May-Grünwald-Giemsa stain. Bone marrow smear. Brightfield microscopy, 40× oil immersion.
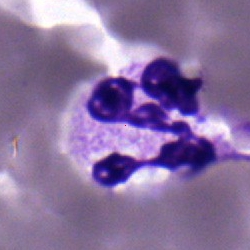
Cell type — neutrophil (segmented).